Bone marrow smear: 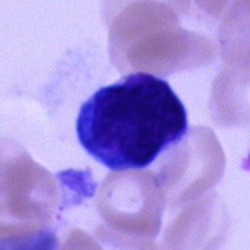 Cell = lymphocyte.